Bone marrow smear. 250 by 250 pixels — 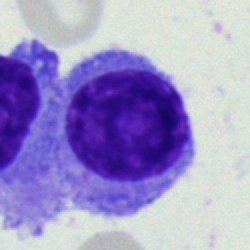

The classification is lymphocyte.